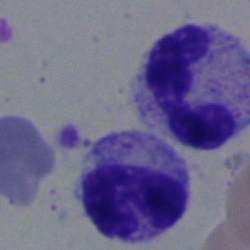 Morphological class = neutrophil (segmented).